Bone marrow smear — 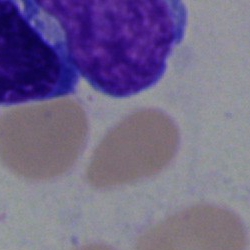
Morphology — blast.